Romanowsky stain. Peripheral blood film:
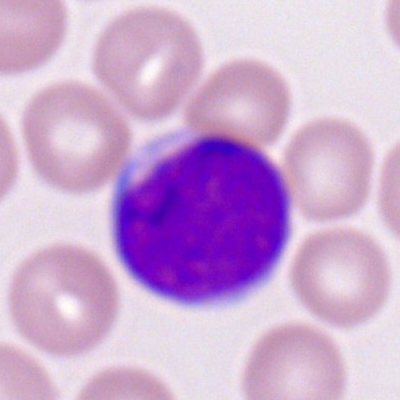
Specimen: peripheral blood film.
Cell type: myeloid blast.